250×250; bone marrow aspirate smear — 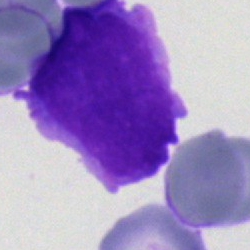
{"cell_type": "blast cell"}